Bone marrow aspirate smear
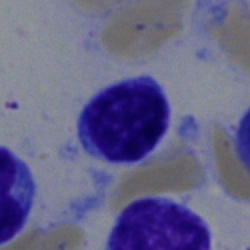{"cell_type": "lymphocyte", "lineage": "lymphoid"}